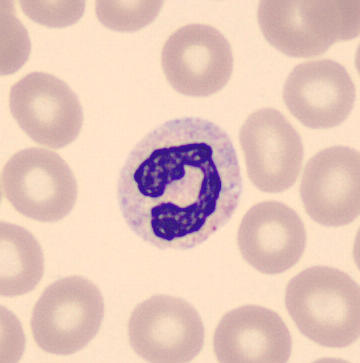
Acquisition: Peripheral blood smear · 360×363.

Morphology → band neutrophil.